Image size 250×250; May-Grünwald-Giemsa stain; bone marrow smear: 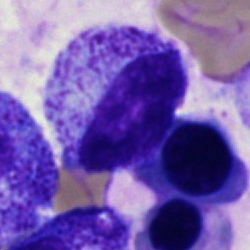
The classification is myelocyte.